Bone marrow aspirate smear
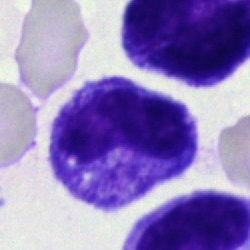
Q: Identify the cell.
A: This is a band-form neutrophil.